Single-cell crop · 250 by 250 pixels · bone marrow aspirate smear:
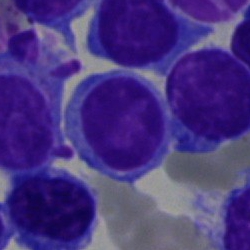

The cell type is lymphocyte.